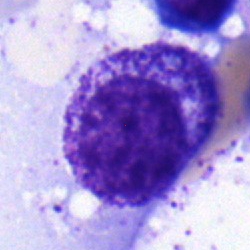

Q: What type of cell is this?
A: Myelocyte.